Bone marrow aspirate smear. Field centered on one cell: 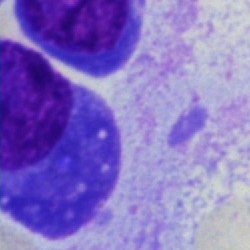 Classification = plasmacyte.